Bone marrow aspirate smear.
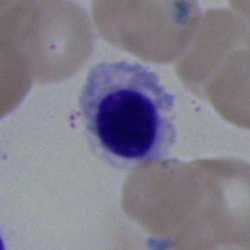Specimen: bone marrow aspirate smear.
Morphological class: nucleated red cell.
Lineage: erythroid.